May-Grünwald-Giemsa/Pappenheim stain. Bone marrow aspirate smear:
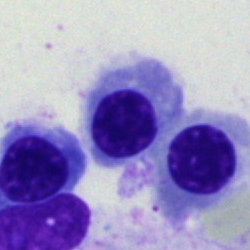

Cell at the center identified as an erythroblast.